Bone marrow aspirate smear: 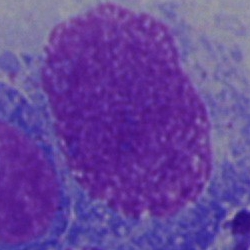

This is a blast.